Image size 250×250. Bone marrow aspirate smear. May-Grünwald-Giemsa stain: 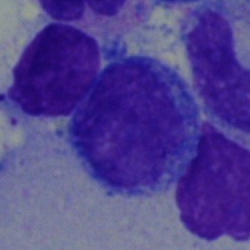
Specimen: bone marrow aspirate smear.
Classification: blast.